Bone marrow smear.
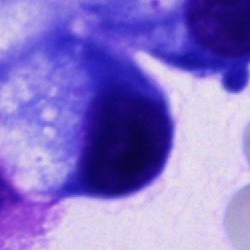 Q: What is the morphological classification of this cell?
A: An other cell type.